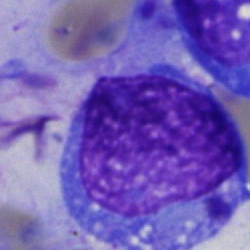{"cell_type": "blast"}